Bone marrow smear · MGG-stained
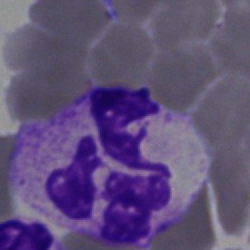A segmented neutrophil.